Bone marrow aspirate smear: 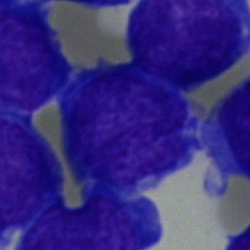
Morphology — blast.